Bone marrow smear:
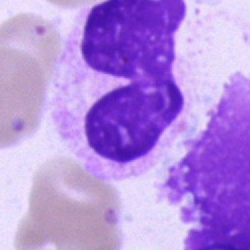 Cell type: artifact.